Pappenheim-stained · bone marrow smear: 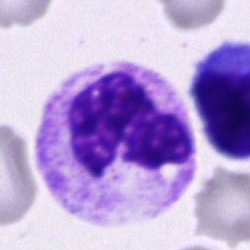Morphology consistent with a neutrophil (segmented).